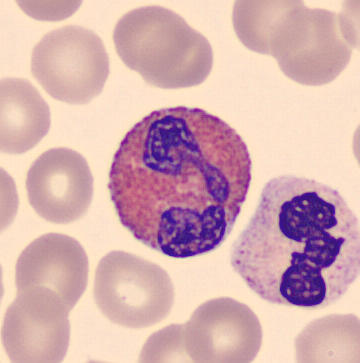 MGG stain; imaged on a CellaVision DM96 analyser.
Specimen: peripheral blood film.
Morphological class: eosinophil.